Brightfield microscopy, 40× oil immersion. Bone marrow aspirate smear
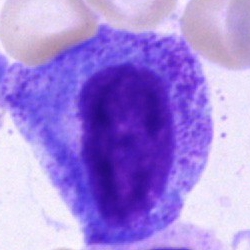
Impression → promyelocyte.